MGG-stained · bone marrow aspirate smear — 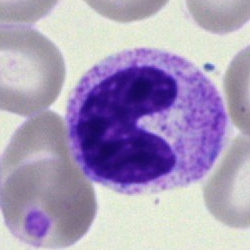

Morphology consistent with a stab cell.